Bone marrow aspirate smear; field centered on one cell; 40× oil immersion — 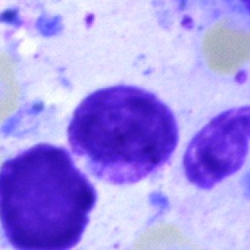 Morphology → artifact.